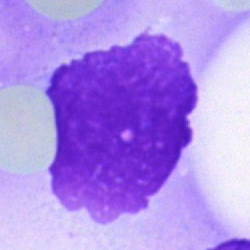
Impression → artefact.